250×250; bone marrow aspirate smear; Pappenheim-stained
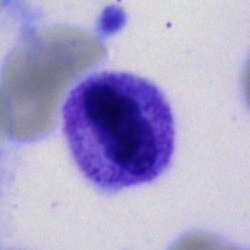Cell = unidentifiable cell.